Single-cell crop. Bone marrow aspirate smear
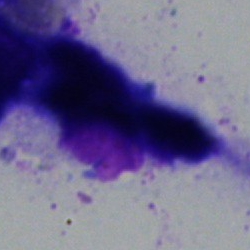 Artifact.